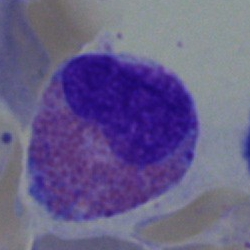
Eosinophilic granulocyte.